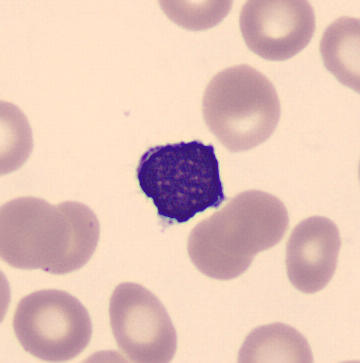 Peripheral blood smear. Morphological class: lymphocyte.